Brightfield, 100× oil-immersion objective · peripheral blood smear: 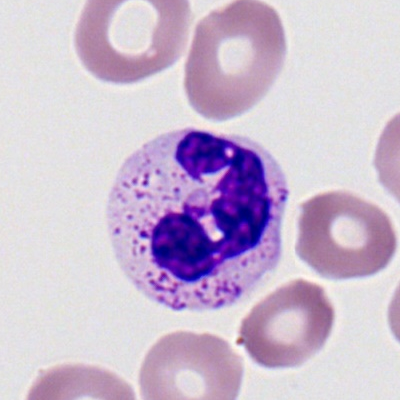Morphology consistent with a polymorphonuclear neutrophil.